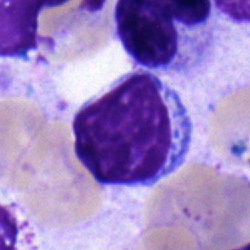{"cell_type": "lymphocyte", "lineage": "lymphoid"}